Bone marrow smear: 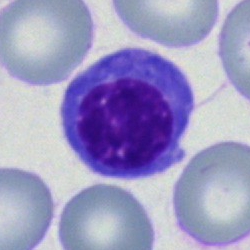 Classification = nucleated red blood cell.